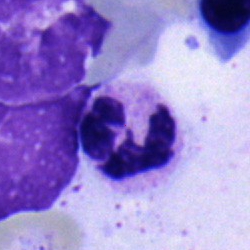Specimen: bone marrow smear.
Morphological class: polymorphonuclear neutrophil.
Lineage: myeloid.